Brightfield, 40× oil-immersion objective; bone marrow smear:
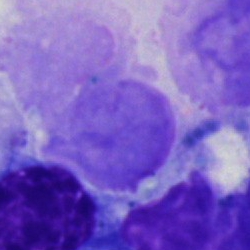Classification — artefact.